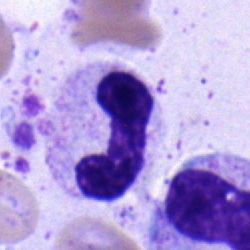
Specimen: bone marrow aspirate smear.
Cell: band neutrophil.